Pappenheim-stained; bone marrow aspirate smear.
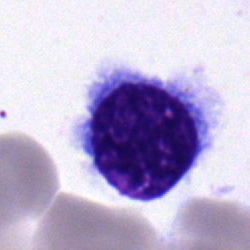
Cell = nucleated red cell.